MGG-stained. Brightfield microscopy, 40× oil immersion. Bone marrow aspirate smear
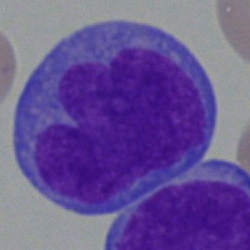 Morphological class = monocyte.